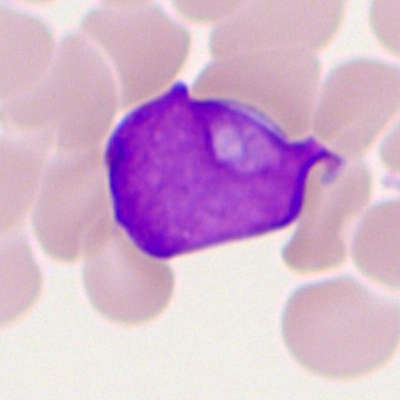Q: Which cell type is shown here?
A: It is a myeloid blast.